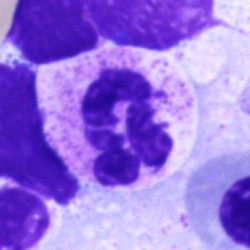Single-cell crop from a bone marrow smear: neutrophil (segmented).